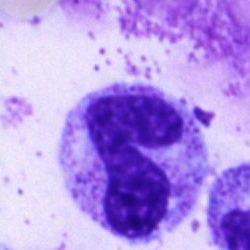 Cell type: neutrophil (band).